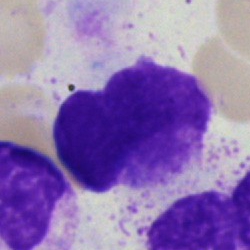Artefact.